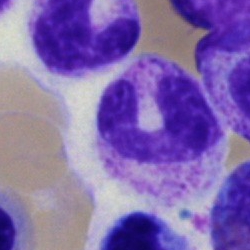
Specimen: bone marrow smear.
Cell type: band-form neutrophil.
Lineage: myeloid.